Bone marrow smear.
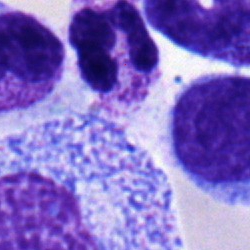
Q: What is shown here?
A: This is a polymorphonuclear neutrophil.